Bone marrow smear: 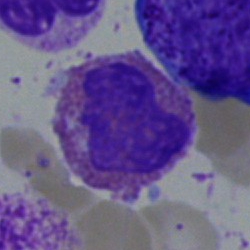

Q: Which cell type is shown here?
A: Eosinophilic granulocyte.